Peripheral blood smear: 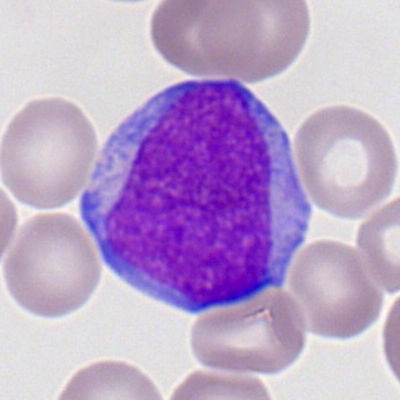
Q: Which cell type is shown here?
A: This is a myeloid blast.